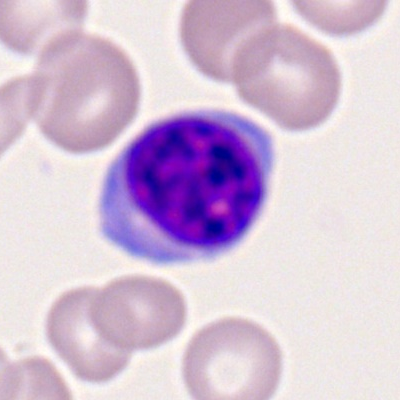 Showing a lymphocyte.